Bone marrow aspirate smear · May-Grünwald-Giemsa stain:
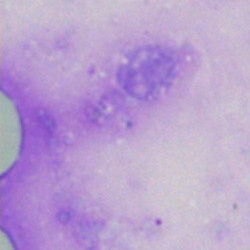

Cell — artifact.